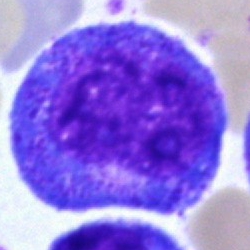 Showing a promyelocyte.